Bone marrow aspirate smear:
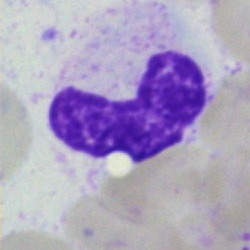

Impression → neutrophil (band).